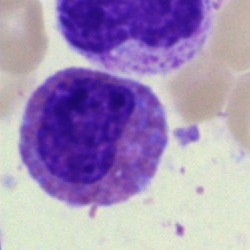
Impression — eosinophil.